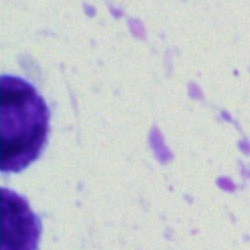
Specimen: bone marrow aspirate smear.
Cell type: unidentifiable cell.